Bone marrow smear:
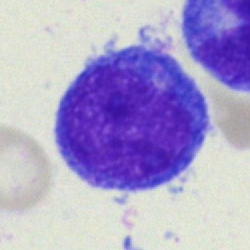 Cell = blast cell.